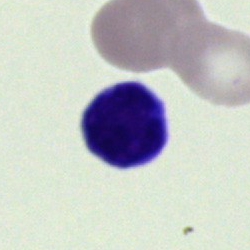 The cell type is lymphocyte.